Field centered on one cell; bone marrow aspirate smear
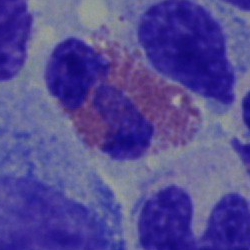 Cell at the center identified as an eosinophil.